Bone marrow smear · cell of interest centered in the field · Pappenheim-stained — 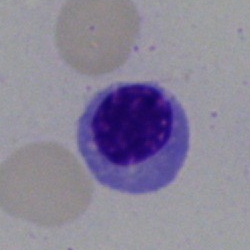

Nucleated red blood cell.